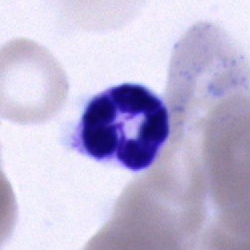
{"cell_type": "neutrophil (segmented)"}